Bone marrow smear.
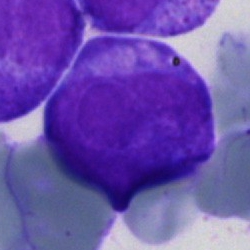 {"cell_type": "blast"}